Pappenheim-stained · bone marrow aspirate smear: 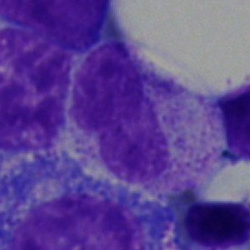 Classification: stab cell.